MGG-stained · bone marrow smear
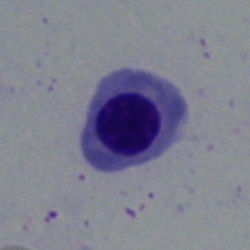

{"cell_type": "normoblast"}